Peripheral blood film · 100× oil immersion.
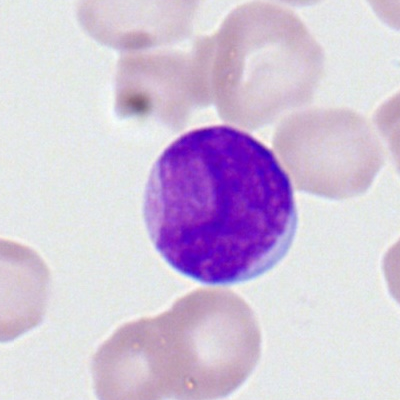 Impression → myeloid blast.